Bone marrow aspirate smear. Cell of interest centered in the field
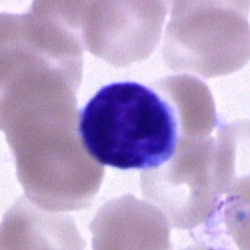
A lymphocyte.